Bone marrow smear
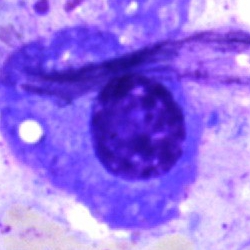Classification — plasma cell.